Bone marrow smear · image size 250×250 · single-cell crop: 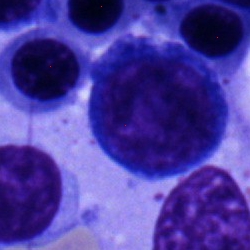

Morphology → pronormoblast.